Bone marrow smear: 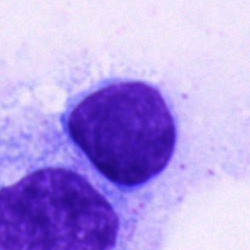
Impression — lymphocyte.